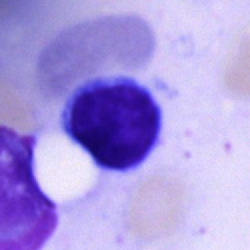 Impression — lymphocyte.